Bone marrow smear — 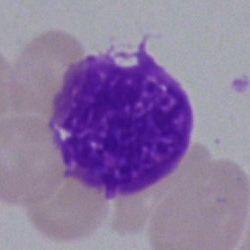
An artefact.